Bone marrow smear; brightfield, 40× oil-immersion objective; cell of interest centered in the field
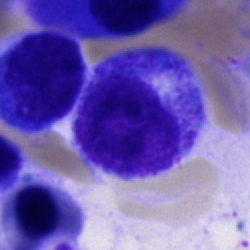Classification = progranulocyte.